Bone marrow smear
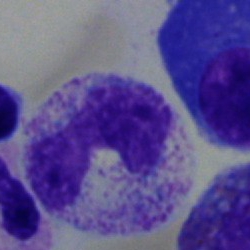 {"cell_type": "stab cell", "lineage": "myeloid"}